Peripheral blood film
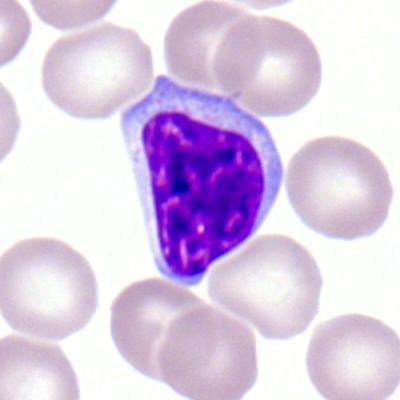Cell at the center identified as a typical lymphocyte.